Bone marrow aspirate smear · 250×250 px:
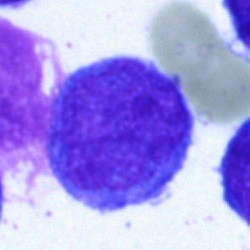 Impression → blast cell.